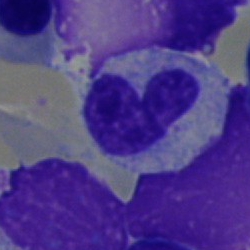 Morphology → neutrophil (band).